Bone marrow smear; May-Grünwald-Giemsa/Pappenheim stain — 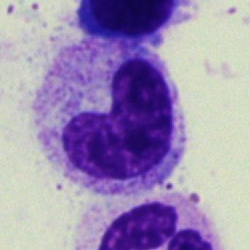 A stab cell.